Bone marrow smear:
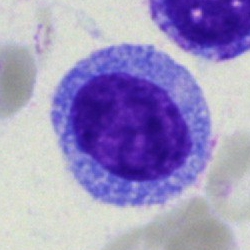
Progranulocyte.